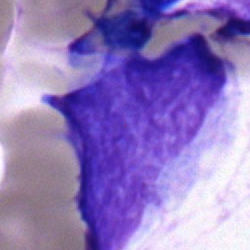Specimen: bone marrow smear.
Morphological class: blast cell.